Cell of interest centered in the field. Bone marrow aspirate smear. 250×250: 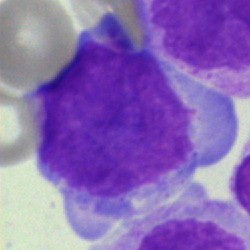

Specimen: bone marrow smear.
Morphological class: blast.